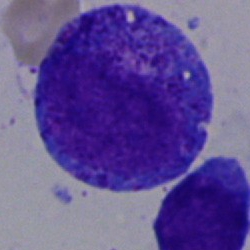

Cell — progranulocyte.